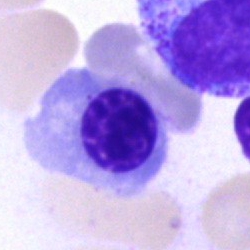

Cell type: normoblast.